Bone marrow smear.
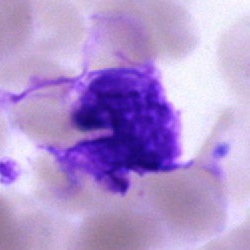

Artefact.